Bone marrow aspirate smear; May-Grünwald-Giemsa stain: 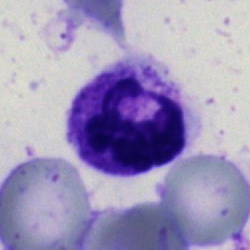Showing a polymorphonuclear neutrophil.